Cell of interest centered in the field. Bone marrow smear:
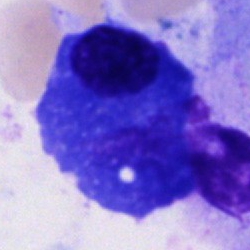
This is a plasmacyte.